Bone marrow aspirate smear:
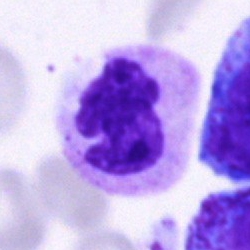

Q: Identify the cell.
A: A segmented neutrophil.